Bone marrow smear — 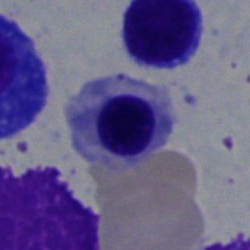

Specimen: bone marrow aspirate smear.
Cell: nucleated red cell.